Bone marrow aspirate smear. May-Grünwald-Giemsa stain
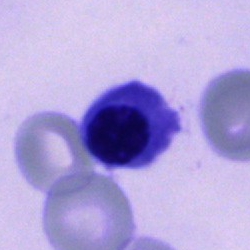

Morphological class — nucleated red blood cell.